Field centered on one cell. Bone marrow aspirate smear: 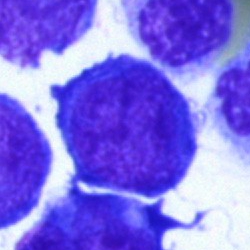
Blast.